250×250; bone marrow smear; 40× objective, oil immersion:
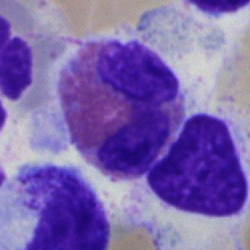Showing an eosinophilic granulocyte.